Bone marrow aspirate smear; 250×250 px; 40× oil immersion: 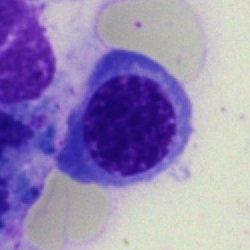

Cell type: erythroblast.